Bone marrow smear
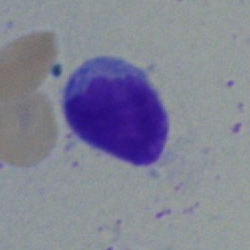 The cell shown is a lymphocyte.